Bone marrow smear
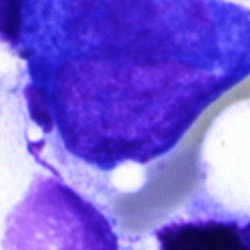Specimen: bone marrow aspirate smear.
Cell type: unidentifiable cell.